Peripheral blood smear:
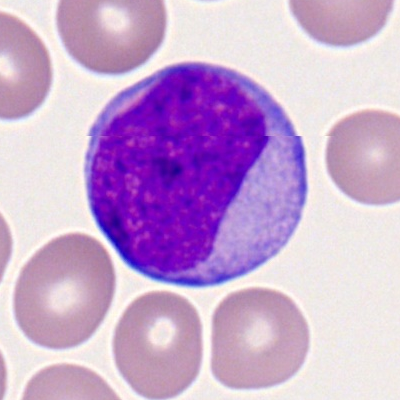Q: What type of cell is this?
A: It is a myeloblast.